May-Grünwald-Giemsa stain · bone marrow aspirate smear:
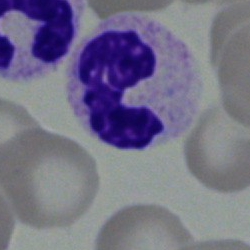
Specimen: bone marrow smear.
Cell: segmented neutrophil.